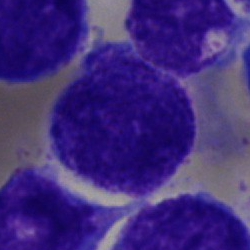Q: What type of cell is this?
A: It is a blast.